Bone marrow smear:
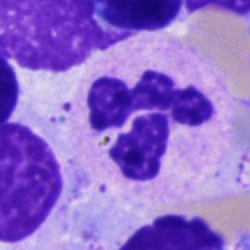The cell shown is a neutrophil (segmented).